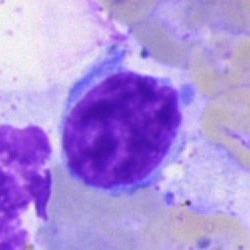

Q: What is shown here?
A: This is a lymphocyte.